Bone marrow smear
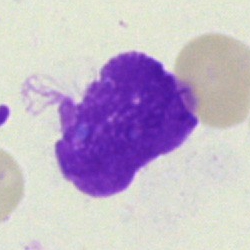

The cell shown is an artefact.